Bone marrow aspirate smear — 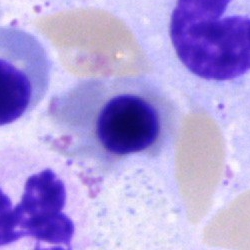

{"cell_type": "nucleated red blood cell"}